Bone marrow aspirate smear. May-Grünwald-Giemsa stain:
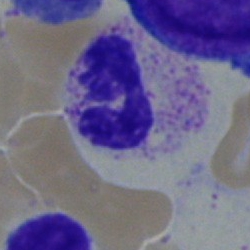
Classification — neutrophil (segmented).